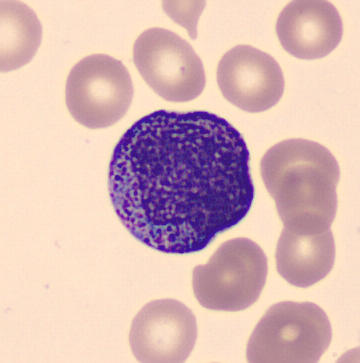

A progranulocyte.
Peripheral blood film; MGG stain.